Field centered on one cell. Bone marrow smear — 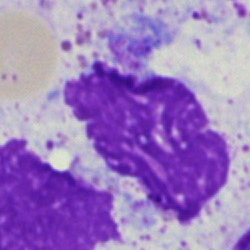

Impression → artifact.